250 by 250 pixels · bone marrow smear
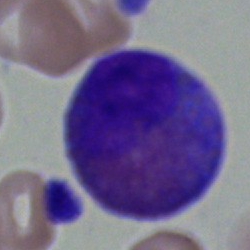 {"cell_type": "eosinophil", "lineage": "myeloid"}